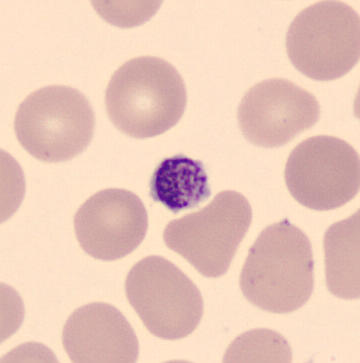Q: What is this?
A: It is a thrombocyte.